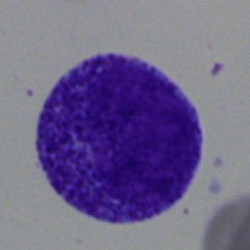
Cell at the center identified as a progranulocyte.